Bone marrow smear
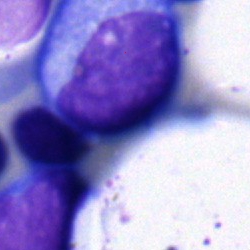Morphology consistent with a lymphocyte.